Bone marrow aspirate smear. 250×250 px. 40× oil immersion
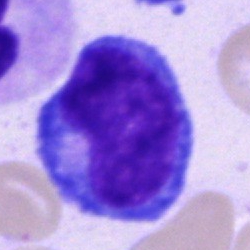This is a pronormoblast.